400×400 px; peripheral blood film; Romanowsky-type stain.
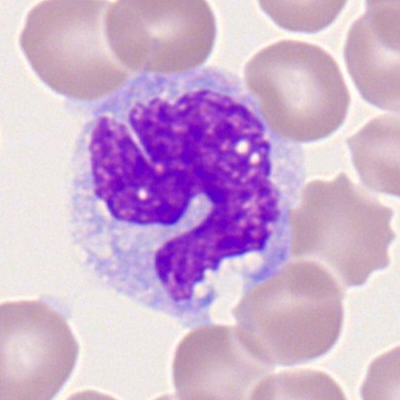 Q: What type of cell is this?
A: A monocyte.